Bone marrow smear.
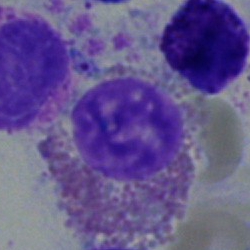

This is an eosinophilic granulocyte.